Peripheral blood film: 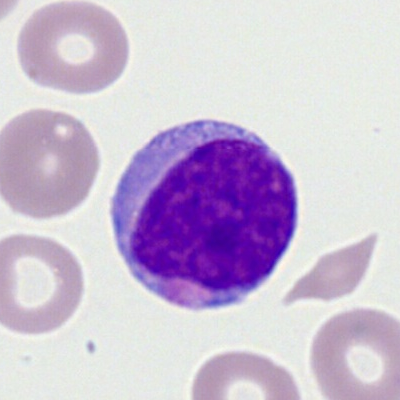 Specimen: peripheral blood film.
Morphological class: myeloid blast.